Bone marrow smear. Field centered on one cell: 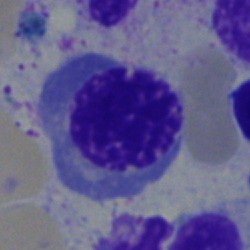
Cell type = nucleated red blood cell.